Brightfield, 40× oil-immersion objective. Bone marrow aspirate smear: 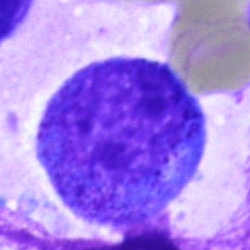

Cell type = progranulocyte.